Bone marrow smear
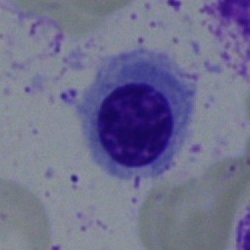This is a normoblast.